Cropped around one cell. Bone marrow smear.
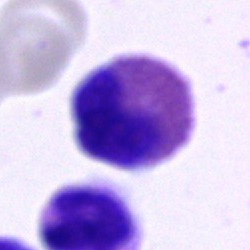 Q: What cell is this?
A: It is an eosinophil.